Bone marrow aspirate smear: 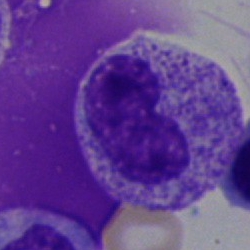 Cell at the center identified as a metamyelocyte.